Bone marrow aspirate smear
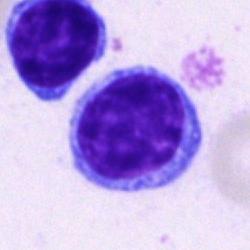 {"cell_type": "lymphocyte", "lineage": "lymphoid"}